Peripheral blood film. 100× objective, oil immersion. Image size 400×400:
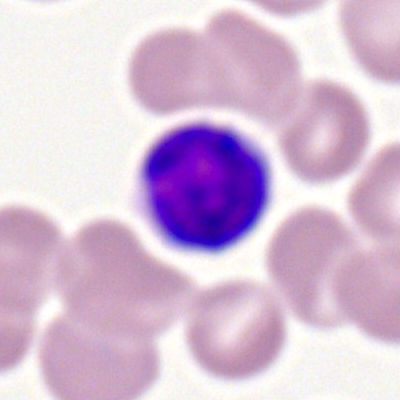

Cell type: lymphocyte.